Bone marrow aspirate smear — 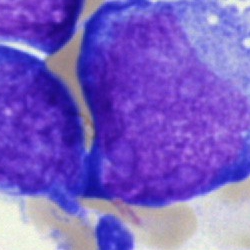
Classification = blast cell.